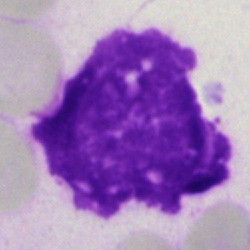
Specimen: bone marrow aspirate smear.
Cell: artifact.